Single-cell crop. Bone marrow smear.
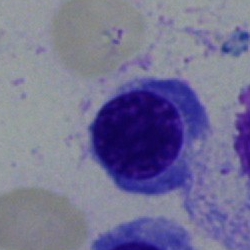

Cell type: nucleated red blood cell.